Bone marrow smear — 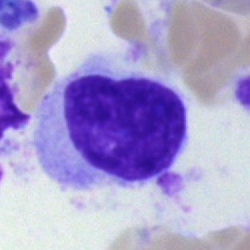
Morphology consistent with a lymphocyte.